Bone marrow aspirate smear: 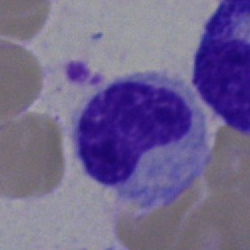A stab cell.